Bone marrow smear.
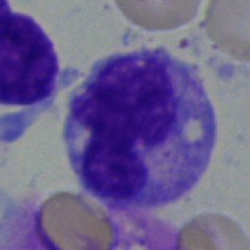Monocyte.